250 by 250 pixels; May-Grünwald-Giemsa/Pappenheim stain; bone marrow smear: 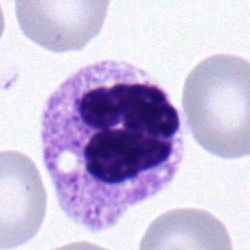

Q: Which cell type is shown here?
A: A segmented neutrophil.